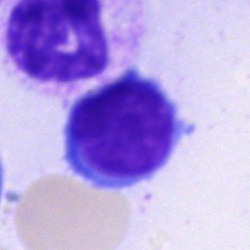
Showing a lymphocyte.